40× oil immersion · bone marrow aspirate smear
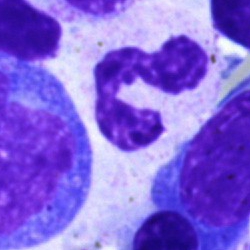

Morphology → polymorphonuclear neutrophil.